Bone marrow smear. Pappenheim-stained. 40× objective, oil immersion.
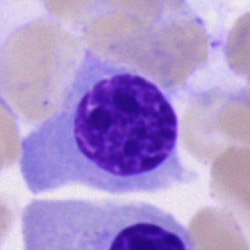 This is a nucleated red cell.